Peripheral blood film: 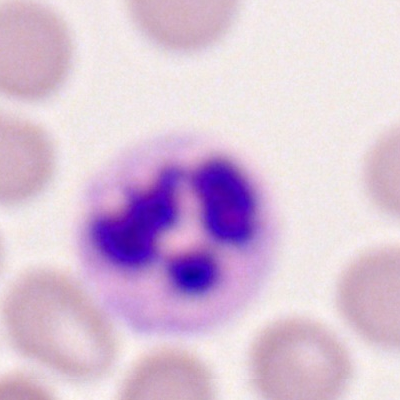
Morphology consistent with a neutrophil (segmented).